250×250. Bone marrow aspirate smear
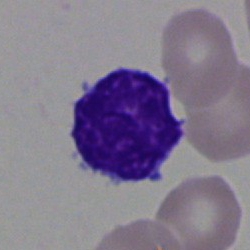Cell type — blast cell.